Field centered on one cell · bone marrow aspirate smear: 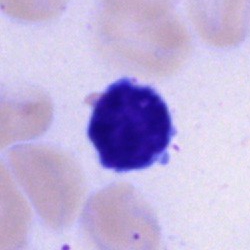

Cell type — lymphocyte.